100× oil immersion, 14.14 px/µm · peripheral blood smear:
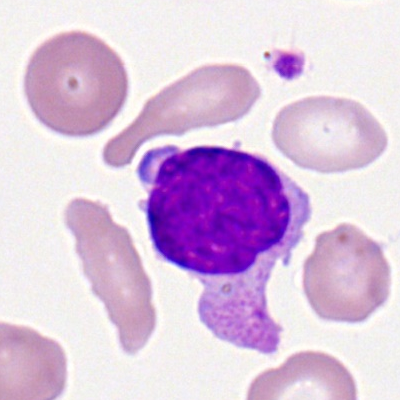Morphology consistent with a typical lymphocyte.